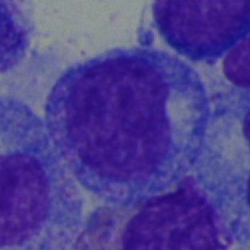 Morphological class — blast.